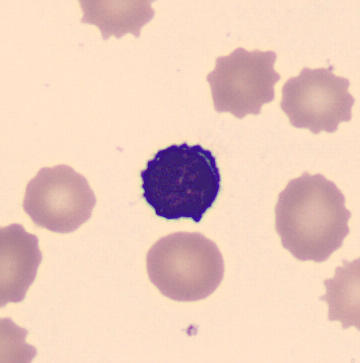 Impression → lymphocyte.